Bone marrow aspirate smear; cell of interest centered in the field.
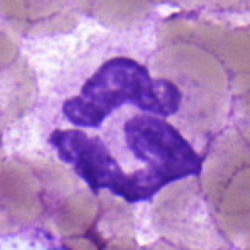 A polymorphonuclear neutrophil.